Bone marrow aspirate smear · field centered on one cell — 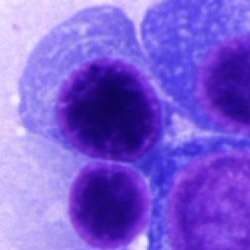

This is a plasmacyte.